Cropped around one cell; bone marrow smear: 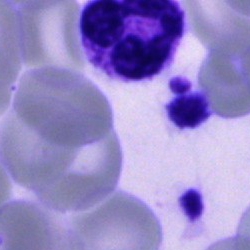The cell shown is a neutrophil (segmented).